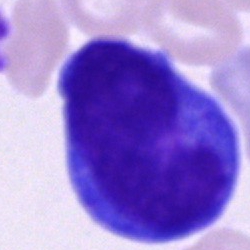
{"cell_type": "unidentifiable cell"}